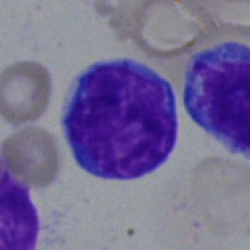
Cell = lymphocyte.